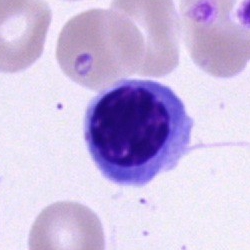Morphology consistent with a nucleated red blood cell.